Brightfield microscopy, 40× oil immersion; bone marrow aspirate smear: 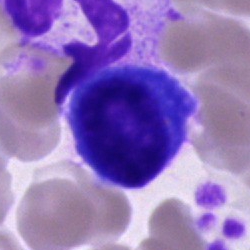Morphology consistent with a plasma cell.